Bone marrow smear — 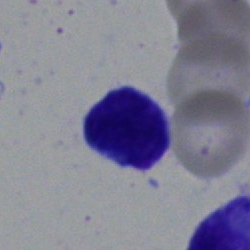
Q: What cell is this?
A: This is a lymphocyte.